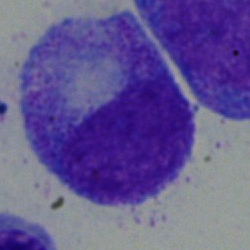 Morphology consistent with a progranulocyte.